Peripheral blood smear — 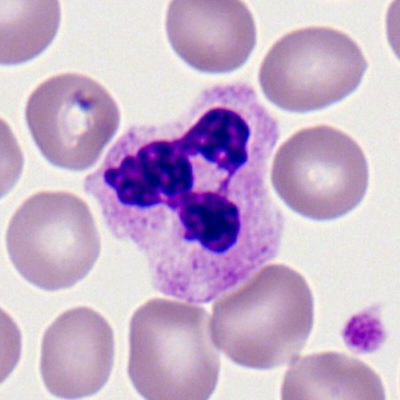
The classification is polymorphonuclear neutrophil.